May-Grünwald-Giemsa stain; field centered on one cell; bone marrow aspirate smear: 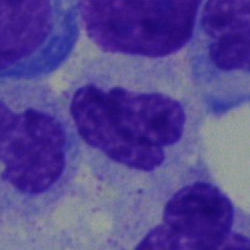
The cell is neutrophil (segmented).